Peripheral blood smear:
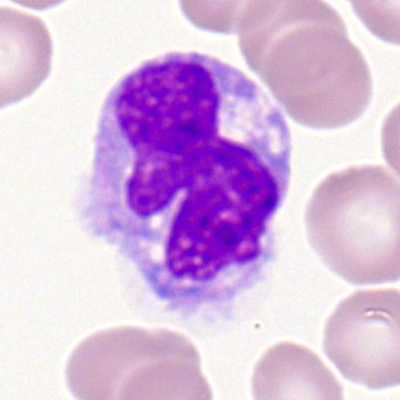 Q: Which cell type is shown here?
A: Monocyte.